Brightfield microscopy, 40× oil immersion · bone marrow aspirate smear · May-Grünwald-Giemsa stain:
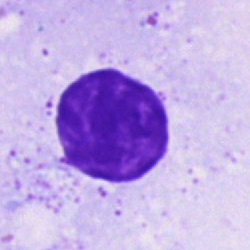
The cell is artifact.